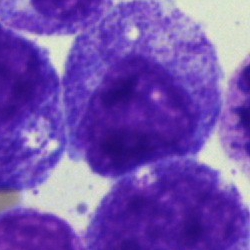 Morphological class: promyelocyte.